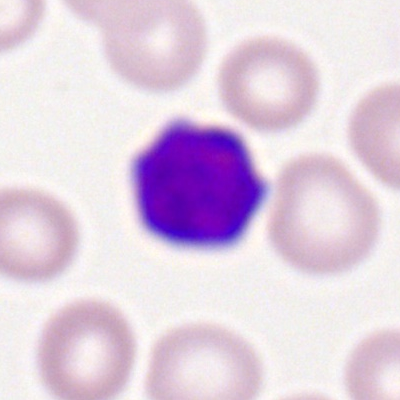
Q: What cell is this?
A: This is a typical lymphocyte.